Bone marrow aspirate smear: 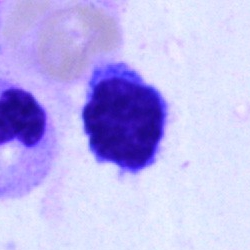
The cell is lymphocyte.